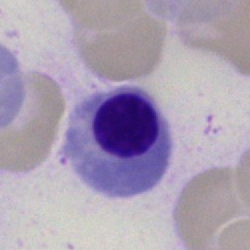
Q: Identify the cell.
A: This is a normoblast.